Bone marrow smear · 40× objective, oil immersion
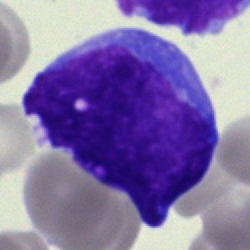Cell type: blast.